Bone marrow smear · cropped around one cell · brightfield, 40× oil-immersion objective
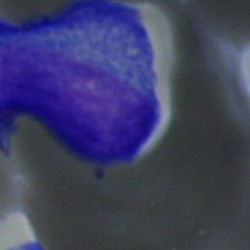 Cell: plasmacyte.